Bone marrow aspirate smear
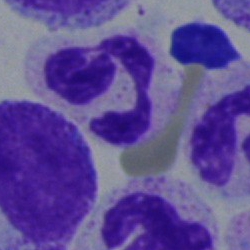 Q: Identify the cell.
A: Polymorphonuclear neutrophil.